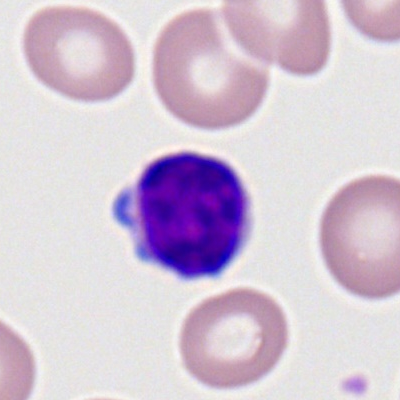
Specimen: peripheral blood smear.
Cell type: lymphocyte.